Bone marrow aspirate smear:
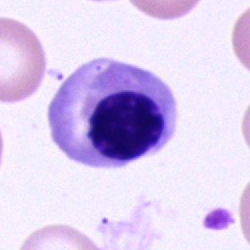

Classification — nucleated red blood cell.